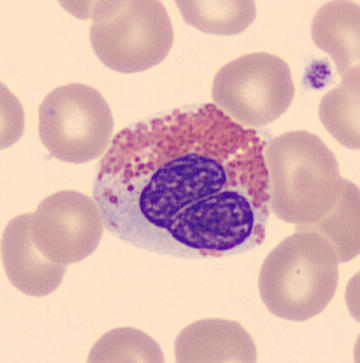 Morphological class = eosinophilic granulocyte.